May-Grünwald-Giemsa stain. Bone marrow aspirate smear. Cropped around one cell
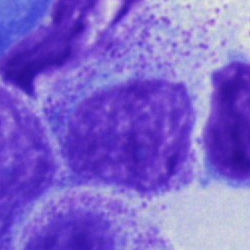A myelocyte.